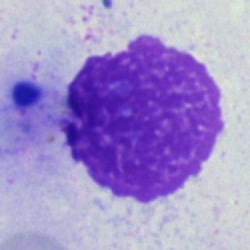 Cell at the center identified as an artefact.